250 by 250 pixels. Bone marrow smear: 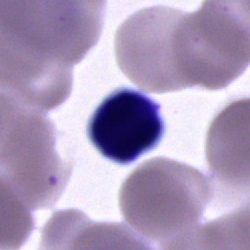

Cell type = unidentifiable cell.